Bone marrow aspirate smear:
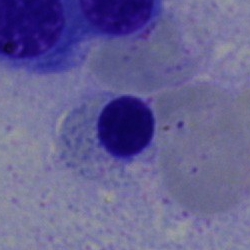

Specimen: bone marrow smear.
Morphological class: erythroblast.